Bone marrow smear.
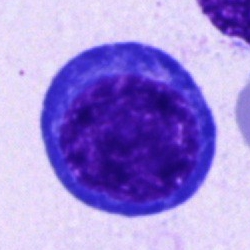Classification — pronormoblast.